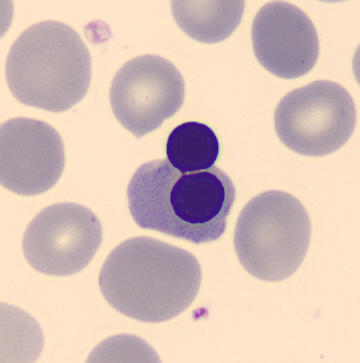Specimen: peripheral blood smear.
Morphological class: erythroblast.